Bone marrow smear
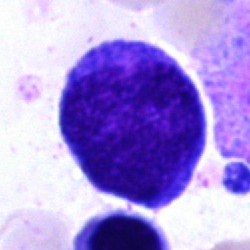

Q: Identify the cell.
A: This is a blast.